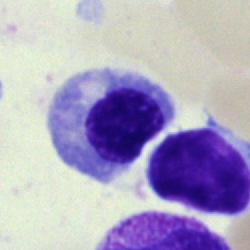

Specimen: bone marrow aspirate smear.
Cell type: nucleated red blood cell.